Bone marrow smear:
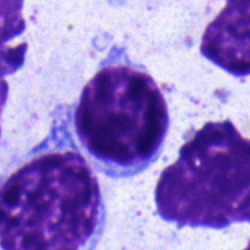 Specimen: bone marrow aspirate smear.
Classification: lymphocyte.